Bone marrow smear.
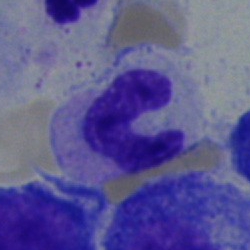Q: Which cell type is shown here?
A: It is a neutrophil (band).